Bone marrow aspirate smear:
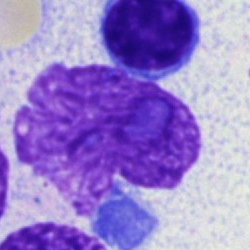Artefact.